Peripheral blood smear:
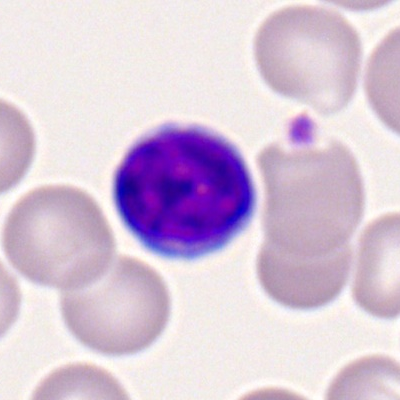 Cell type: lymphocyte.